Bone marrow aspirate smear: 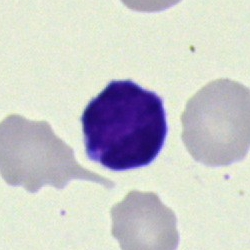

The cell type is lymphocyte.